40× objective, oil immersion. Bone marrow aspirate smear. Single-cell crop
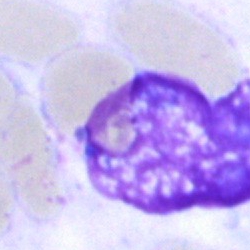 An artefact.